MGG-stained. Brightfield microscopy, 40× oil immersion. Bone marrow aspirate smear:
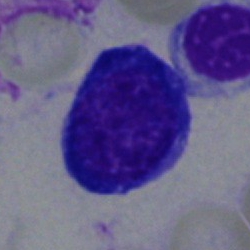
The cell is nucleated red blood cell.